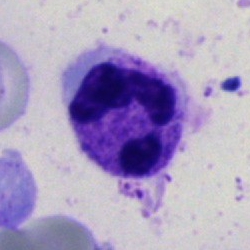 {"cell_type": "polymorphonuclear neutrophil"}